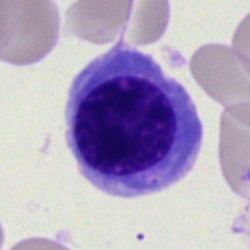Specimen: bone marrow smear.
Classification: erythroblast.